Bone marrow smear · May-Grünwald-Giemsa stain:
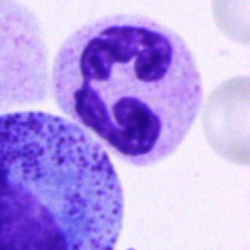
Q: What is the morphological classification of this cell?
A: A polymorphonuclear neutrophil.